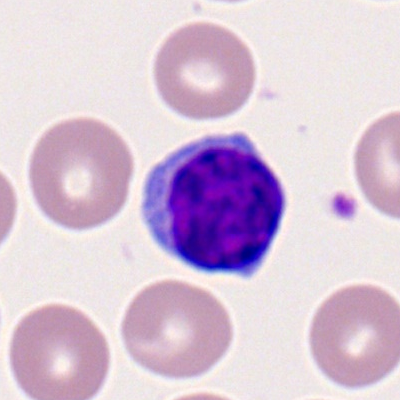Q: What cell is this?
A: This is a lymphocyte.